Brightfield microscopy, 40× oil immersion · bone marrow smear · cropped around one cell
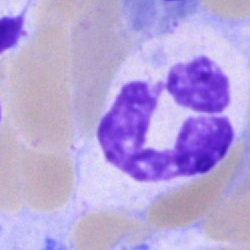The cell shown is a segmented neutrophil.